Bone marrow aspirate smear — 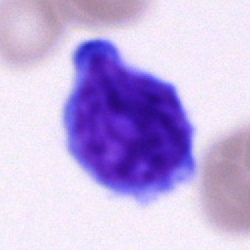

Morphology consistent with a blast.